Cropped around one cell. Peripheral blood film
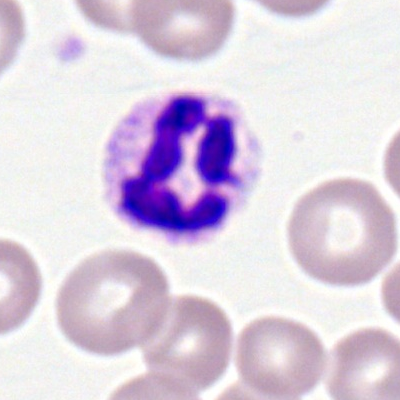
Cell type: segmented neutrophil.